Cell of interest centered in the field · bone marrow aspirate smear: 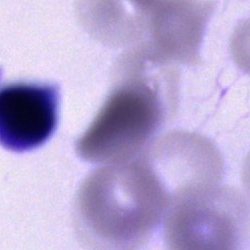{"cell_type": "unidentifiable cell"}